Bone marrow aspirate smear.
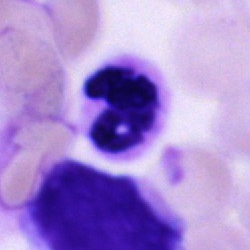 Specimen: bone marrow aspirate smear.
Cell type: neutrophil (segmented).
Lineage: myeloid.